Bone marrow aspirate smear.
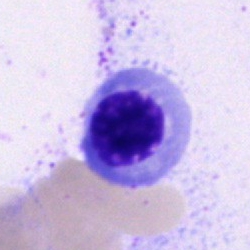
This is a nucleated red cell.